Bone marrow aspirate smear:
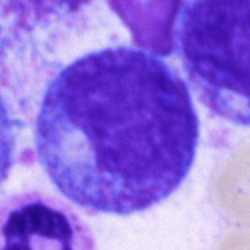Cell — progranulocyte.